Bone marrow smear: 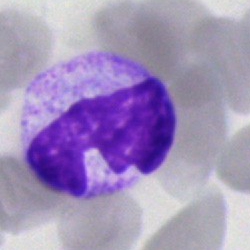

Showing a band-form neutrophil.